Bone marrow aspirate smear · MGG-stained:
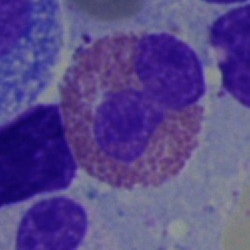
This is an eosinophil.